Peripheral blood film · 400×400 — 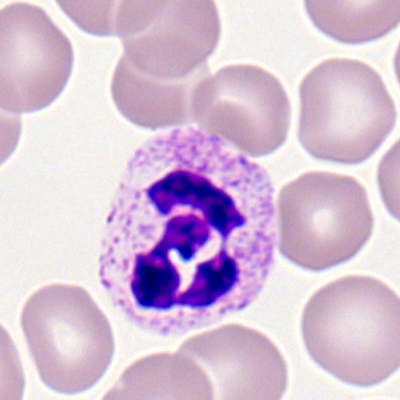 Morphology → polymorphonuclear neutrophil.